Bone marrow aspirate smear — 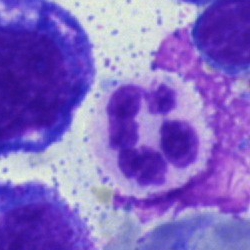{"cell_type": "neutrophil (segmented)"}